Field centered on one cell; bone marrow smear
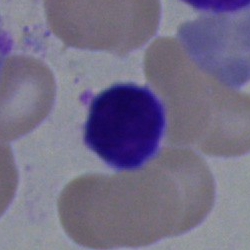Specimen: bone marrow aspirate smear.
Cell type: lymphocyte.
Lineage: lymphoid.